MGG-stained. Bone marrow smear: 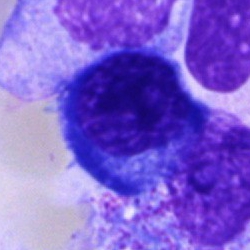

Plasmacyte.